Bone marrow smear. May-Grünwald-Giemsa stain.
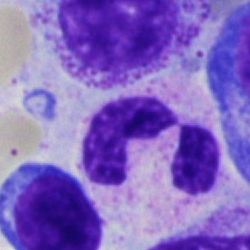

Q: Identify the cell.
A: It is a segmented neutrophil.